Brightfield microscopy, 40× oil immersion; bone marrow aspirate smear:
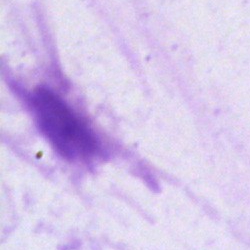

Morphological class — artefact.